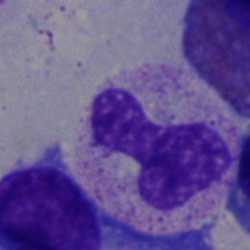
Single-cell crop from a bone marrow smear: polymorphonuclear neutrophil.